Brightfield microscopy, 40× oil immersion · MGG-stained · bone marrow smear — 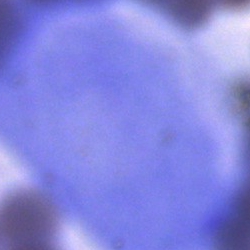

{"cell_type": "artifact"}